250×250. Field centered on one cell. Bone marrow aspirate smear — 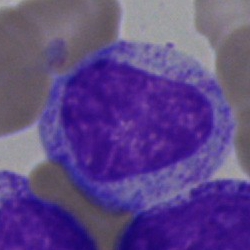Cell at the center identified as a myelocyte.